250×250; bone marrow smear — 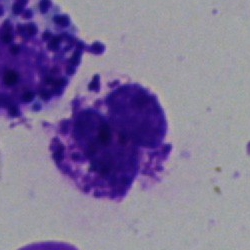
Impression → basophil.